Bone marrow smear; May-Grünwald-Giemsa stain; single-cell crop: 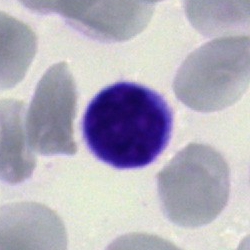

This is a lymphocyte.